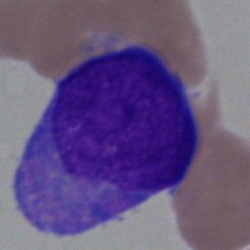

Specimen: bone marrow aspirate smear.
Cell: blast.